40× objective, oil immersion. Bone marrow aspirate smear. Image size 250×250
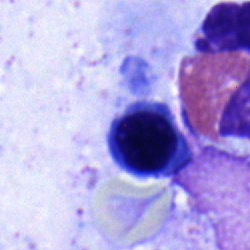 This is a nucleated red blood cell.